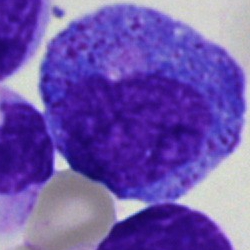

Specimen: bone marrow aspirate smear.
Morphological class: promyelocyte.
Lineage: myeloid.